Bone marrow aspirate smear
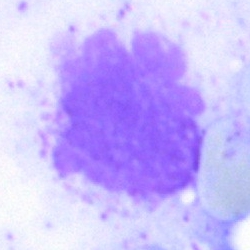Q: What is shown here?
A: Artifact.